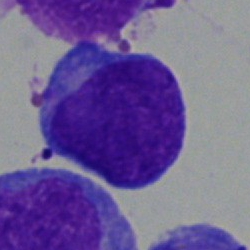Impression → blast cell.